Bone marrow aspirate smear
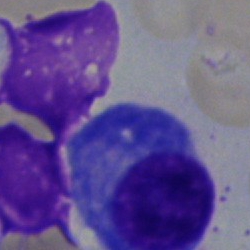
A plasmacyte.